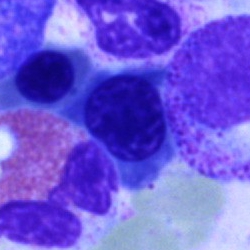

Morphology → nucleated red blood cell.